Pappenheim-stained; cell of interest centered in the field; bone marrow aspirate smear:
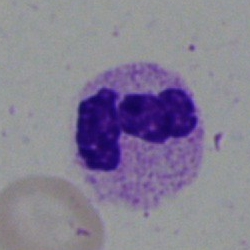 Morphological class = neutrophil (segmented).